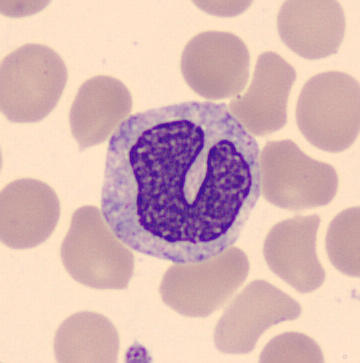 Preparation: Single-cell crop · peripheral blood film · May-Grünwald-Giemsa-stained.
Impression → monocyte.